Bone marrow smear; Pappenheim-stained:
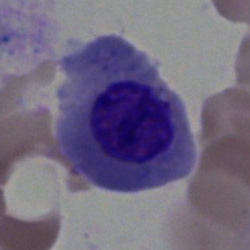

Q: What is shown here?
A: This is a nucleated red cell.